Peripheral blood smear. Cropped around one cell.
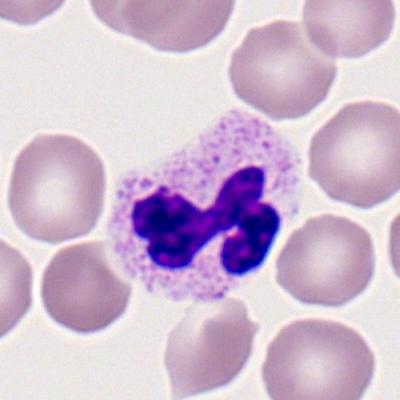
Specimen: peripheral blood smear.
Cell: neutrophil (segmented).